Bone marrow aspirate smear.
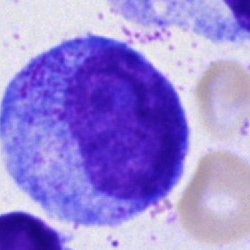 This is a promyelocyte.